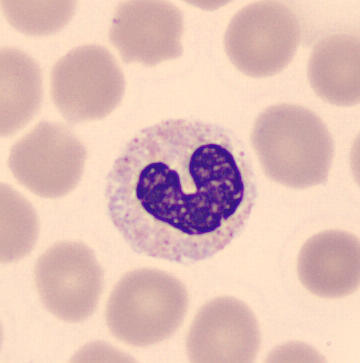

Q: What is the morphological classification of this cell?
A: It is a band-form neutrophil.

May Grünwald-Giemsa stain. Peripheral blood smear.